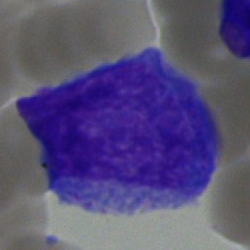 The morphological class is blast.